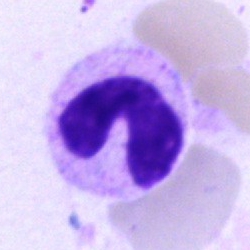

The classification is stab cell.